Bone marrow smear:
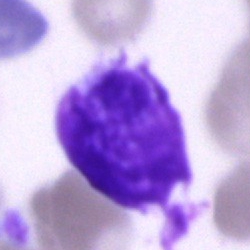 The cell shown is an artefact.